Bone marrow aspirate smear.
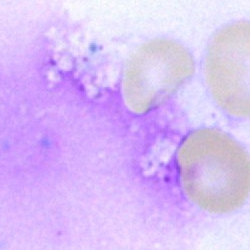 Impression → artefact.